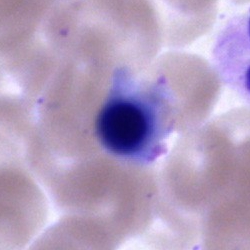
Q: What type of cell is this?
A: Unidentifiable cell.